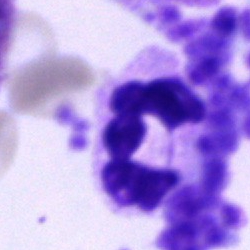Q: What type of cell is this?
A: It is a neutrophil (segmented).